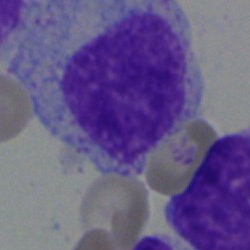 Cell at the center identified as a myelocyte.